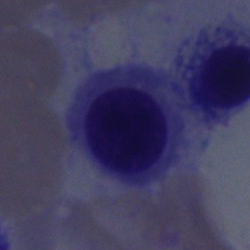Morphology consistent with a nucleated red blood cell.